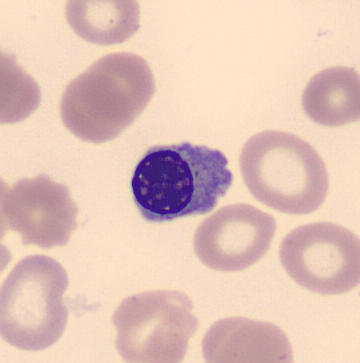

Cell: nucleated red cell.